Bone marrow aspirate smear:
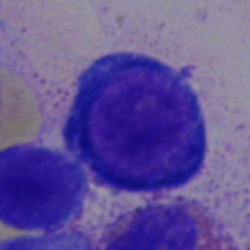 Morphology — pronormoblast.